Bone marrow smear
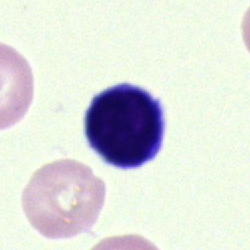

Cell at the center identified as an artifact.